250×250 px. Brightfield, 40× oil-immersion objective. Bone marrow smear — 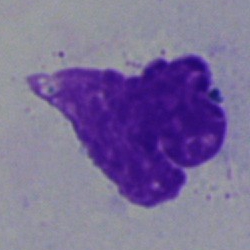 An artefact.